Bone marrow aspirate smear: 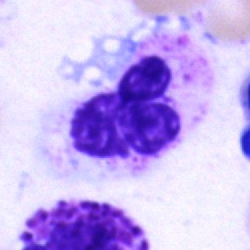 Morphology → neutrophil (segmented).